Bone marrow aspirate smear: 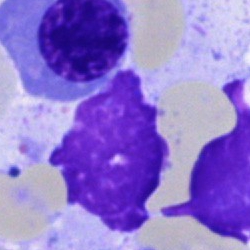 Showing an erythroblast.